Peripheral blood film — 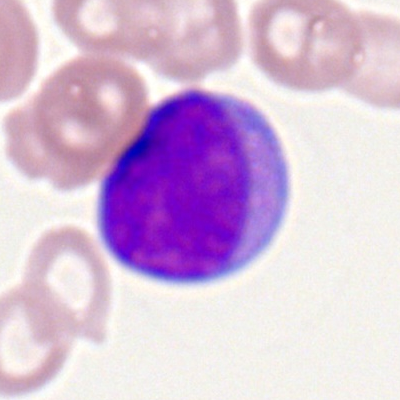Myeloblast.